Single-cell crop; bone marrow smear
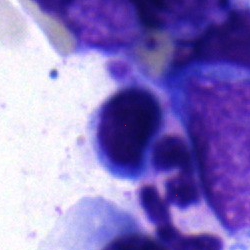Morphology → lymphocyte.